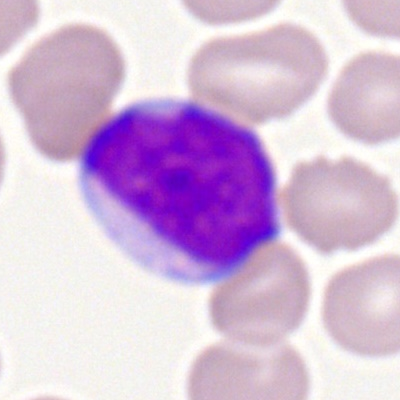 Q: What is the morphological classification of this cell?
A: This is a myeloblast.